MGG-stained · bone marrow smear
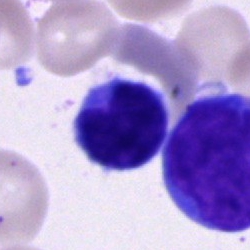

Q: What cell is this?
A: This is a lymphocyte.